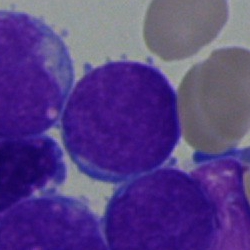{"cell_type": "blast"}